Bone marrow aspirate smear: 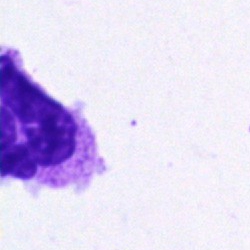
This is a polymorphonuclear neutrophil.